Bone marrow aspirate smear · cell of interest centered in the field · 40× objective, oil immersion:
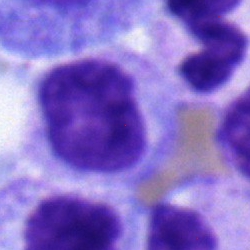

The classification is myelocyte.